Bone marrow smear: 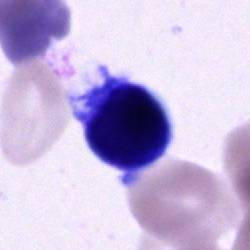{"cell_type": "unidentifiable cell"}